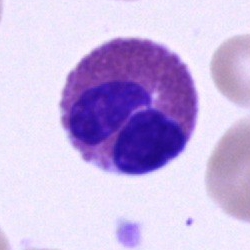
Morphology consistent with an eosinophil.